Bone marrow aspirate smear · image size 250×250:
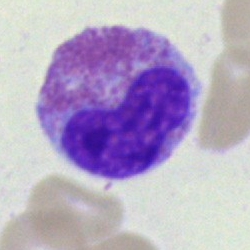 Morphology consistent with an eosinophil.